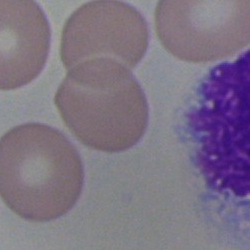This is an artefact.